Bone marrow smear:
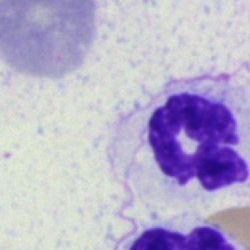

Morphology — neutrophil (segmented).